Bone marrow smear:
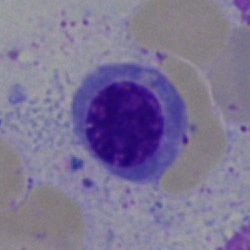Morphological class: normoblast.